40× oil immersion. Bone marrow aspirate smear — 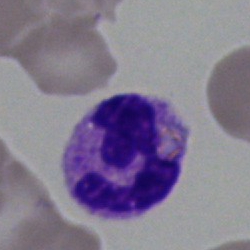Neutrophil (segmented).